Bone marrow aspirate smear · 250×250 · cropped around one cell — 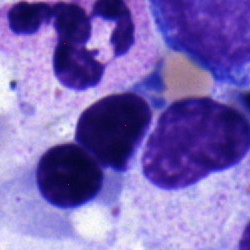Impression — nucleated red blood cell.